May-Grünwald-Giemsa stain · bone marrow aspirate smear: 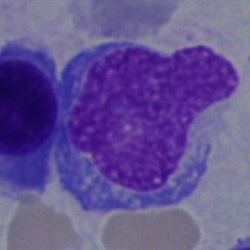
An artefact.